Bone marrow aspirate smear
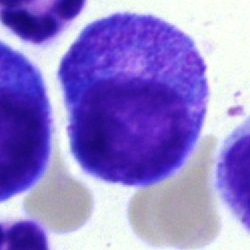A promyelocyte.